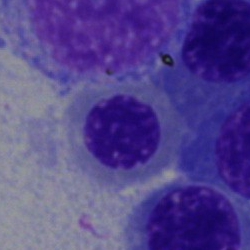Nucleated red blood cell.